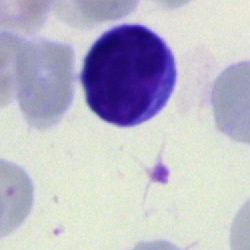

Q: Identify the cell.
A: A lymphocyte.